Field centered on one cell; bone marrow aspirate smear — 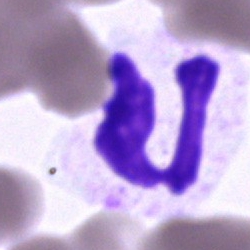

Specimen: bone marrow smear.
Cell type: polymorphonuclear neutrophil.